Bone marrow aspirate smear. May-Grünwald-Giemsa/Pappenheim stain. Brightfield microscopy, 40× oil immersion.
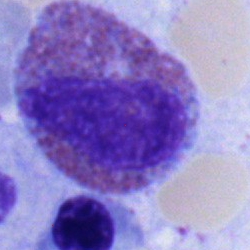Morphological class: eosinophilic granulocyte.